Bone marrow aspirate smear: 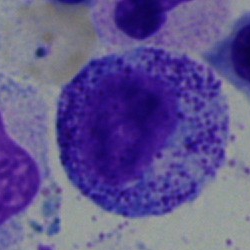

Showing a promyelocyte.